Brightfield microscopy, 40× oil immersion; bone marrow aspirate smear; image size 250×250:
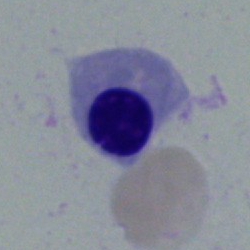Q: Which cell type is shown here?
A: It is an erythroblast.